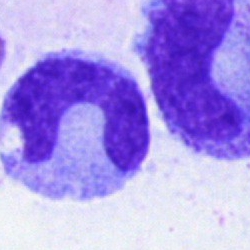 Morphological class = monocyte.